Brightfield, 40× oil-immersion objective · Pappenheim-stained · bone marrow aspirate smear — 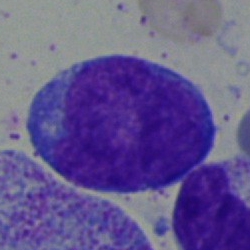

Showing a blast.